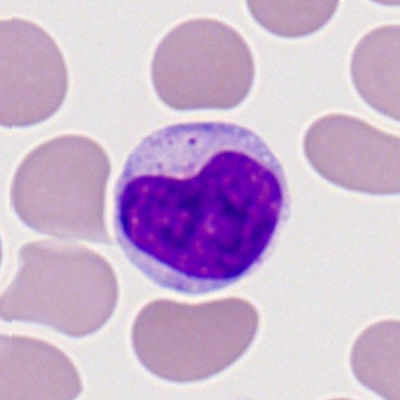
Specimen: peripheral blood smear.
Morphological class: lymphocyte.